Bone marrow smear; cell of interest centered in the field; MGG-stained: 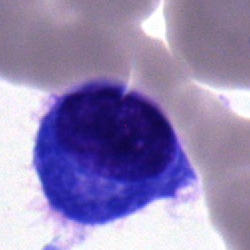Impression — plasmacyte.